Bone marrow aspirate smear · cropped around one cell
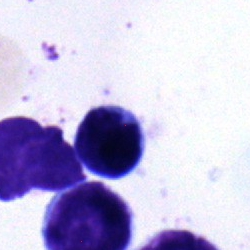 Cell at the center identified as a lymphocyte.